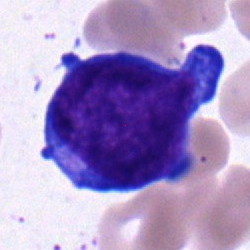
Q: What type of cell is this?
A: This is a proerythroblast.